Bone marrow smear. May-Grünwald-Giemsa stain.
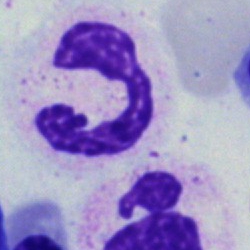
Q: Which cell type is shown here?
A: It is a neutrophil (segmented).